Bone marrow smear:
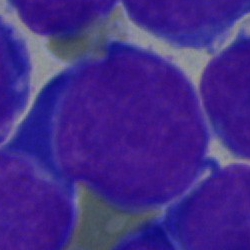

Impression → blast.